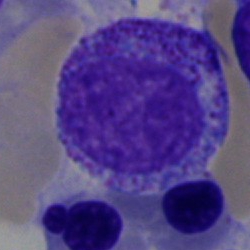
Bone marrow smear showing a promyelocyte.